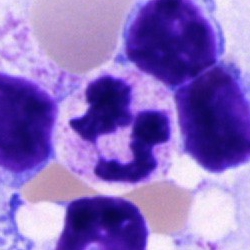The cell type is polymorphonuclear neutrophil.